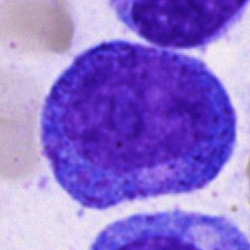Specimen: bone marrow smear.
Cell: progranulocyte.